Bone marrow aspirate smear:
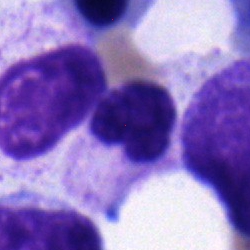

Morphological class — segmented neutrophil.